Single-cell crop · peripheral blood smear · 366×369 px:
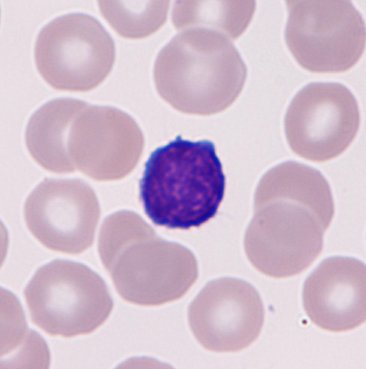 The classification is lymphocyte.